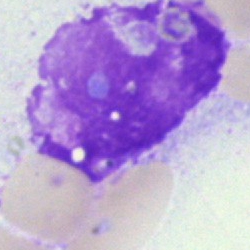

The cell is artifact.